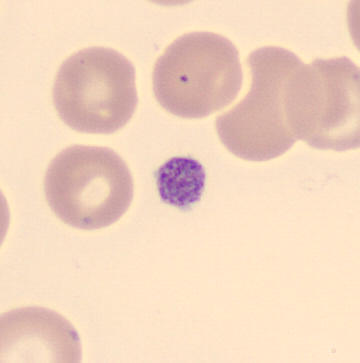
Morphology consistent with a platelet.